Bone marrow aspirate smear: 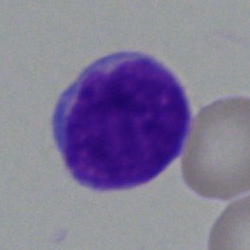
Q: What type of cell is this?
A: A blast cell.